Cropped around one cell. Bone marrow smear
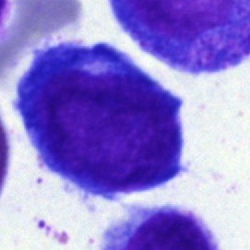Classification — pronormoblast.